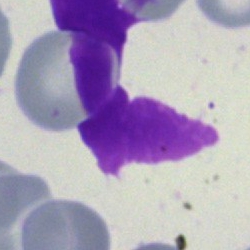Single-cell crop from a bone marrow smear: artifact.